Bone marrow smear · Pappenheim-stained
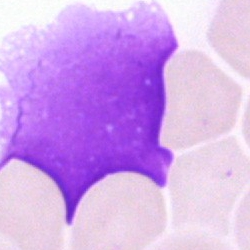
Classification = artifact.